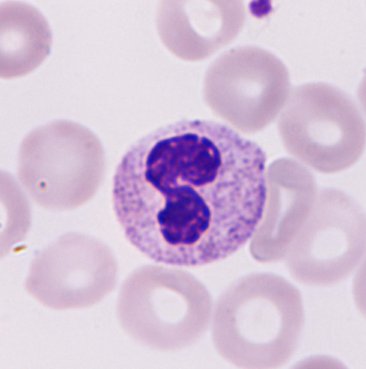 Peripheral blood smear.
Q: What is this?
A: A neutrophil.